Single-cell crop. Bone marrow aspirate smear. 250 by 250 pixels: 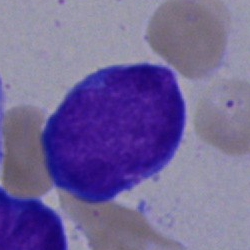

Cell at the center identified as a blast.